Bone marrow aspirate smear:
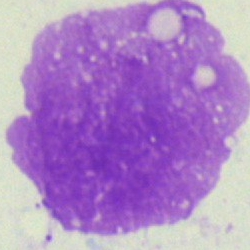
Artefact.